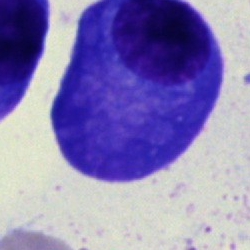 Bone marrow smear showing a plasmacyte.